Brightfield, 100× oil-immersion objective; peripheral blood film — 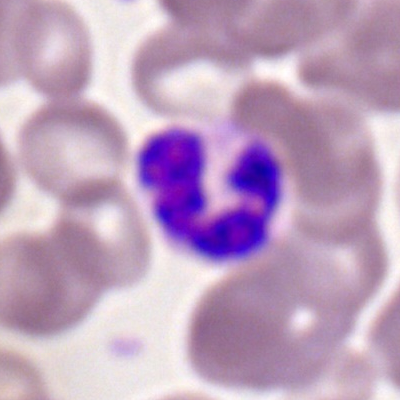

Morphology consistent with a polymorphonuclear neutrophil.